Bone marrow smear
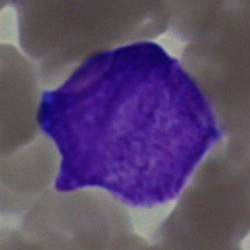Specimen: bone marrow aspirate smear.
Classification: blast.